Bone marrow aspirate smear.
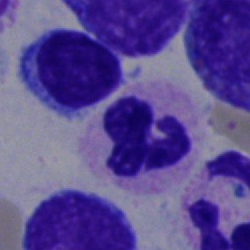 Q: What is the morphological classification of this cell?
A: This is a segmented neutrophil.